Bone marrow smear
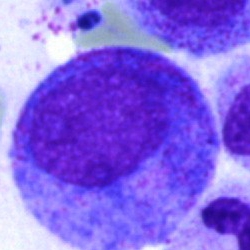Q: What is the morphological classification of this cell?
A: A progranulocyte.